Bone marrow aspirate smear
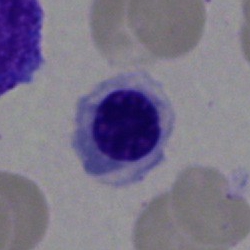
Cell at the center identified as an erythroblast.